40× oil immersion. Bone marrow smear — 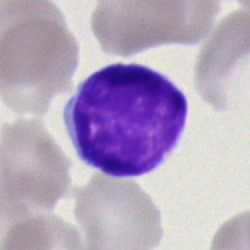

Specimen: bone marrow smear.
Cell type: lymphocyte.